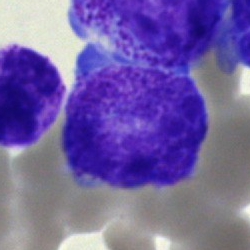 Morphological class — progranulocyte.